Bone marrow smear: 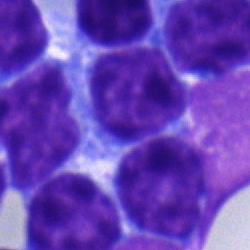
Q: What cell is this?
A: This is a lymphocyte.